Bone marrow aspirate smear — 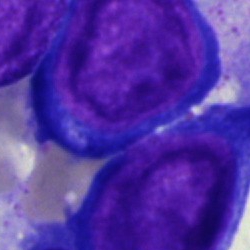 A pronormoblast.